Brightfield microscopy, 40× oil immersion · bone marrow aspirate smear · Pappenheim-stained: 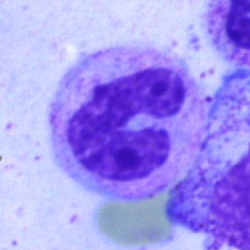 Classification: polymorphonuclear neutrophil.